Bone marrow aspirate smear. May-Grünwald-Giemsa stain: 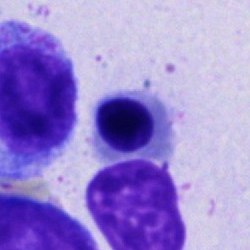
Morphology — normoblast.